Peripheral blood film. 400 by 400 pixels — 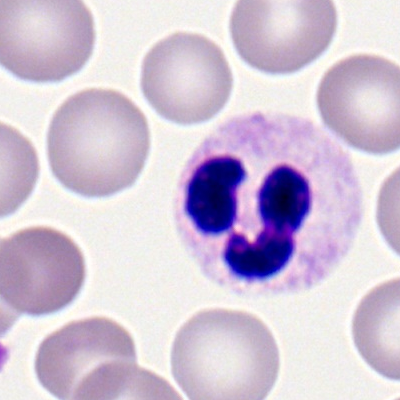 {"cell_type": "neutrophil (segmented)", "lineage": "myeloid"}